Bone marrow aspirate smear
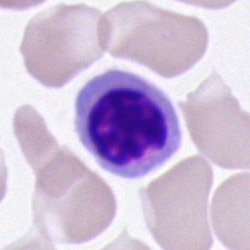

Erythroblast.